Bone marrow aspirate smear — 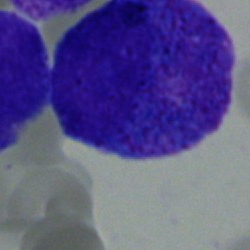
Impression → progranulocyte.